Bone marrow smear; cropped around one cell:
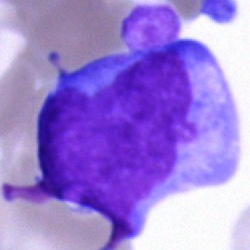 Specimen: bone marrow aspirate smear.
Cell: blast cell.